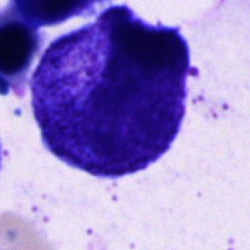Bone marrow aspirate smear, cell at the center — promyelocyte.